Bone marrow aspirate smear:
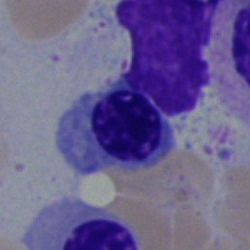

Cell type — erythroblast.